Bone marrow smear; 250×250; May-Grünwald-Giemsa/Pappenheim stain: 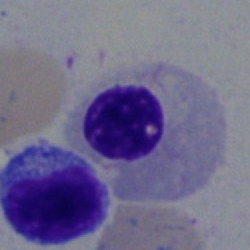 This is a normoblast.